250×250 px · field centered on one cell · bone marrow smear
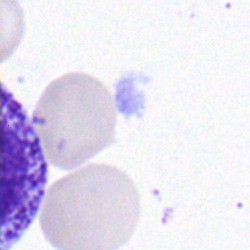 Showing a myelocyte.